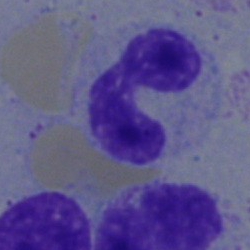

Classification = neutrophil (segmented).